Cropped around one cell. Bone marrow aspirate smear: 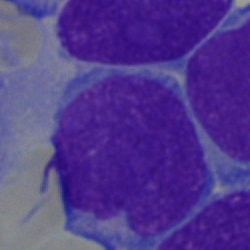 {"cell_type": "blast cell"}